Bone marrow aspirate smear.
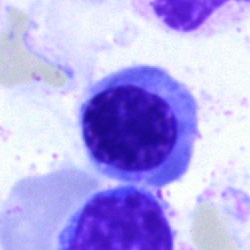The cell shown is an erythroblast.